Bone marrow aspirate smear; MGG-stained: 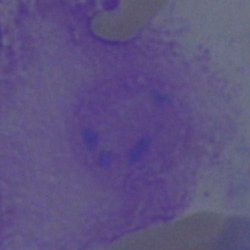
Showing an artefact.